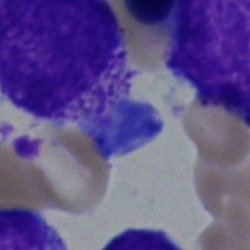Cell — myelocyte.